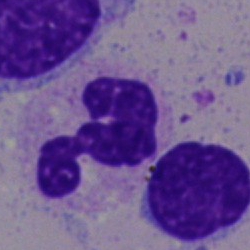

Bone marrow smear showing a neutrophil (segmented).